250 by 250 pixels · bone marrow smear:
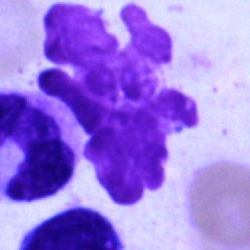
The cell shown is an artifact.